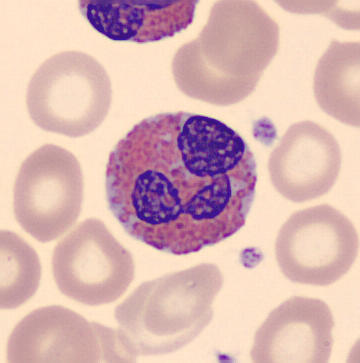Specimen: peripheral blood smear.
Cell: eosinophil.
Lineage: myeloid.

Image: CellaVision DM96 digital cell image.